Bone marrow smear; 250×250 px; cell of interest centered in the field — 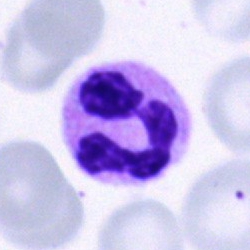Specimen: bone marrow smear.
Morphological class: polymorphonuclear neutrophil.
Lineage: myeloid.